Bone marrow smear — 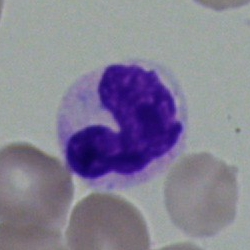 Morphological class = stab cell.